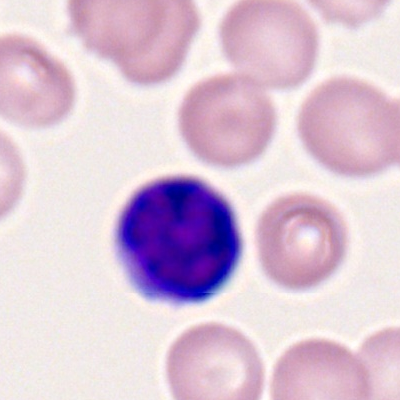

Q: Which cell type is shown here?
A: A lymphocyte.